Bone marrow aspirate smear.
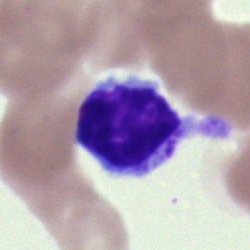 Lymphocyte.